Bone marrow aspirate smear. 40× oil immersion. Image size 250×250
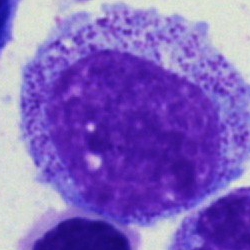
Q: What is the morphological classification of this cell?
A: This is a promyelocyte.